Bone marrow aspirate smear. May-Grünwald-Giemsa/Pappenheim stain. Single-cell crop.
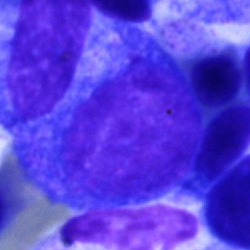
Classification — progranulocyte.